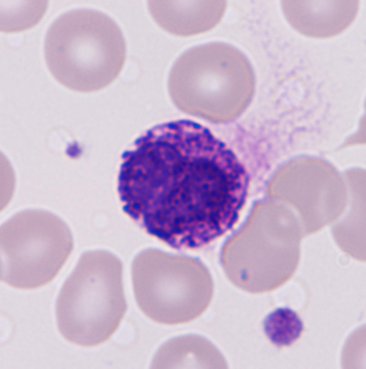
Image: Peripheral blood smear.

Impression → basophilic granulocyte.